May-Grünwald-Giemsa stain; bone marrow smear; field centered on one cell
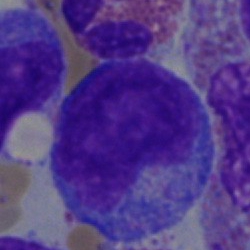This is a blast.